Bone marrow smear. 40× oil immersion: 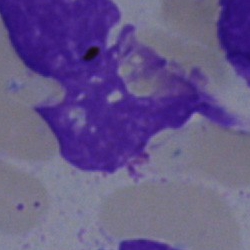 Morphological class = artifact.